Bone marrow aspirate smear
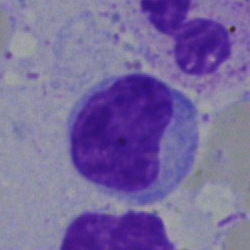

Impression → lymphocyte.